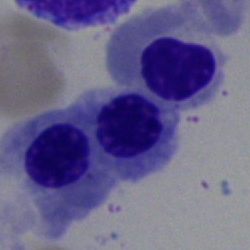
This is an erythroblast.